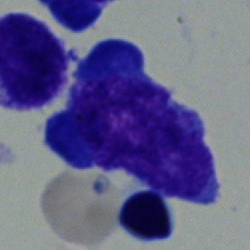Impression — blast cell.